MGG-stained. Bone marrow smear. Single-cell crop.
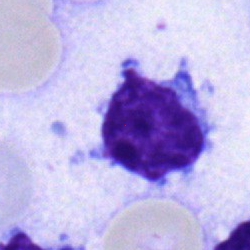

Impression → lymphocyte.